Bone marrow smear:
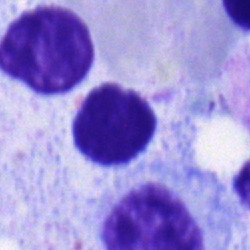

Q: What cell is this?
A: A lymphocyte.